Cell of interest centered in the field; bone marrow smear — 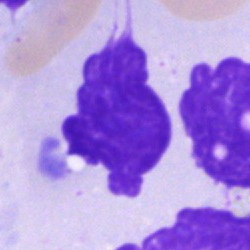
Cell — artefact.